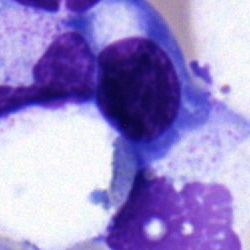
Classification = nucleated red blood cell.